Bone marrow smear:
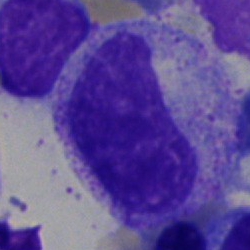

Metamyelocyte.